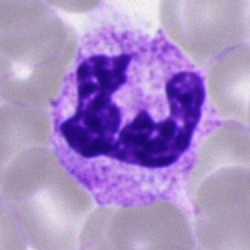Specimen: bone marrow smear.
Morphological class: neutrophil (segmented).